Peripheral blood smear; Romanowsky-type stain: 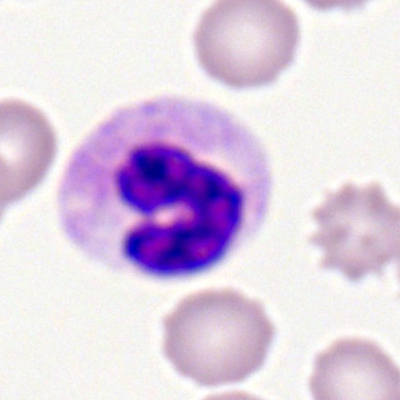Cell — polymorphonuclear neutrophil.